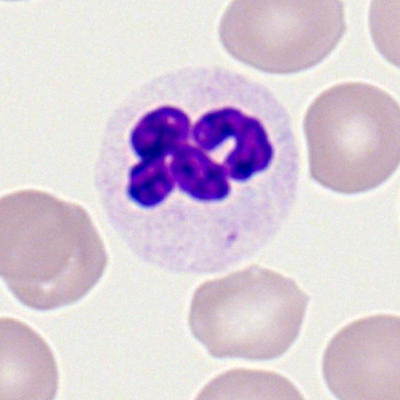
Peripheral blood smear showing a segmented neutrophil.